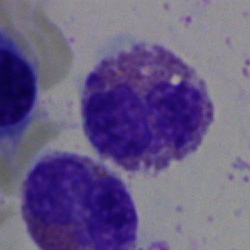

The morphological class is eosinophilic granulocyte.